Image size 250×250. Bone marrow smear: 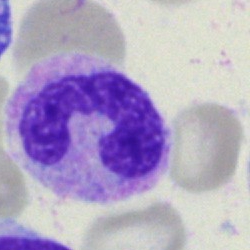

Band neutrophil.